Bone marrow smear: 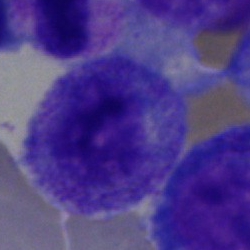
{"cell_type": "myelocyte", "lineage": "myeloid"}